Field centered on one cell. Bone marrow smear. Image size 250×250:
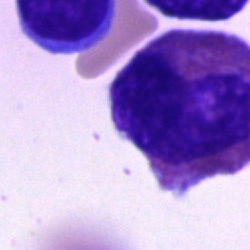

{"cell_type": "eosinophil", "lineage": "myeloid"}